40× oil immersion; bone marrow smear; Pappenheim-stained
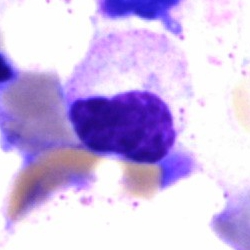{"cell_type": "artefact"}